Bone marrow smear · May-Grünwald-Giemsa/Pappenheim stain
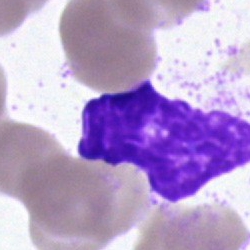 Impression — artifact.